Bone marrow aspirate smear. 250×250 px.
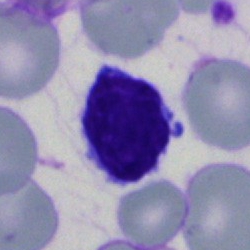

Q: Which cell type is shown here?
A: A lymphocyte.